Bone marrow aspirate smear
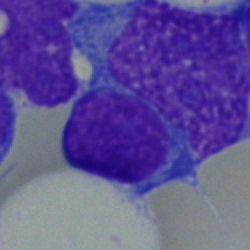Cell type — lymphocyte.